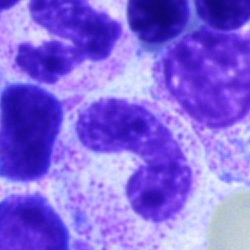

Classification — neutrophil (band).